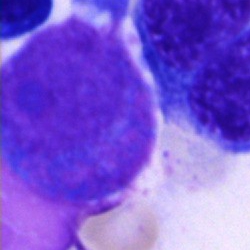
Morphology → artefact.